250×250 px. Bone marrow aspirate smear.
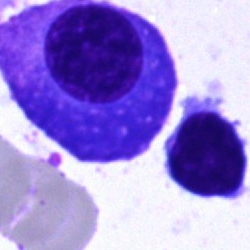The cell is plasma cell.